Bone marrow smear:
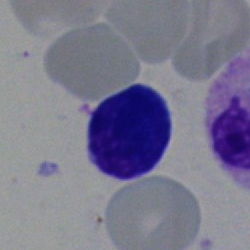 {"cell_type": "lymphocyte"}